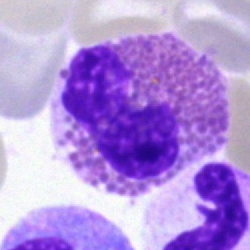
Cell = eosinophilic granulocyte.